Peripheral blood film: 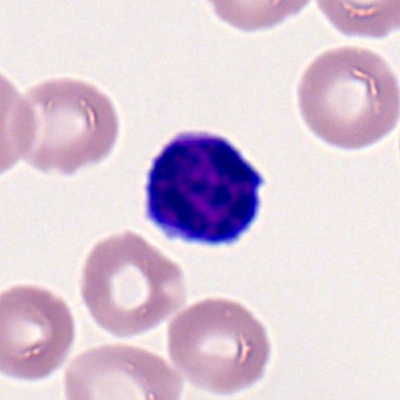
Typical lymphocyte.